MGG-stained. Bone marrow aspirate smear
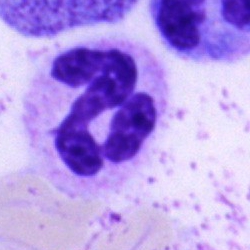
Q: What is shown here?
A: Polymorphonuclear neutrophil.